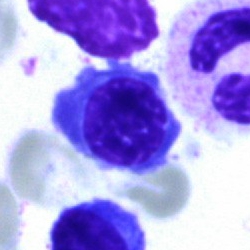
{"cell_type": "nucleated red blood cell"}